Bone marrow aspirate smear:
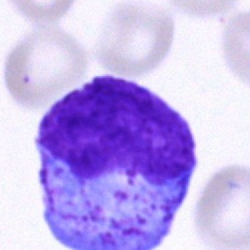
Morphology → progranulocyte.